Pappenheim-stained · bone marrow aspirate smear.
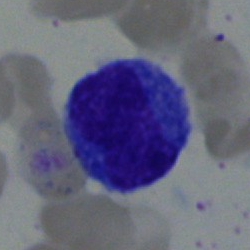Classification — monocyte.